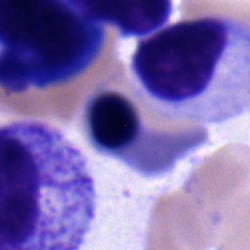
Showing a nucleated red cell.